Bone marrow smear:
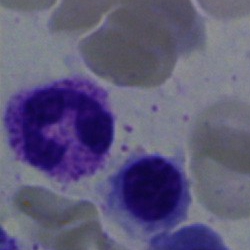Impression — neutrophil (segmented).